Bone marrow aspirate smear — 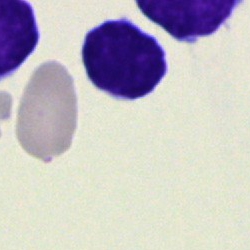The cell shown is a lymphocyte.